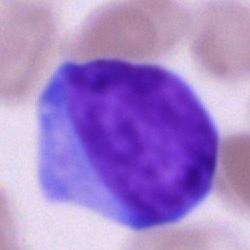 Bone marrow aspirate smear, cell at the center — blast.